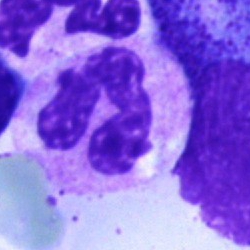
Q: Identify the cell.
A: This is a neutrophil (segmented).